Romanowsky-stained · 100× oil immersion · peripheral blood film: 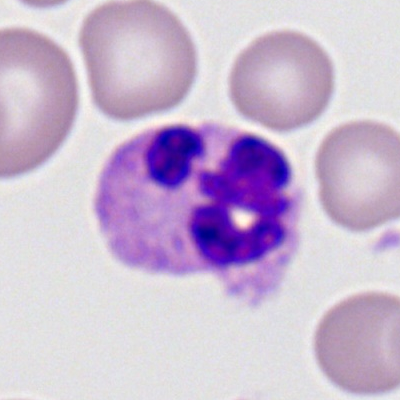 Q: Identify the cell.
A: It is a segmented neutrophil.